Bone marrow smear · MGG-stained.
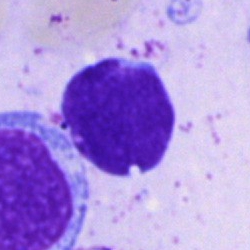

The cell shown is a blast.